Image size 250×250 · bone marrow aspirate smear · MGG-stained.
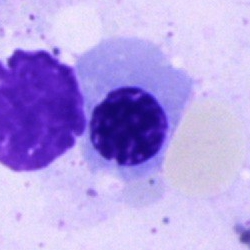

Morphology consistent with a normoblast.